Image size 400×400. Peripheral blood film — 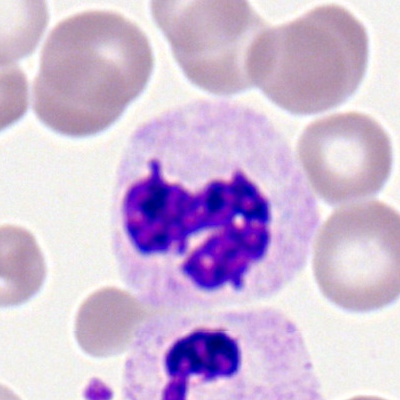Cell at the center identified as a segmented neutrophil.